Bone marrow aspirate smear.
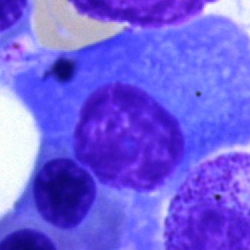
Cell at the center identified as a plasmacyte.